Bone marrow smear · brightfield, 40× oil-immersion objective · cropped around one cell
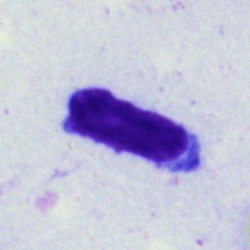
Cell type — lymphocyte.